Bone marrow aspirate smear.
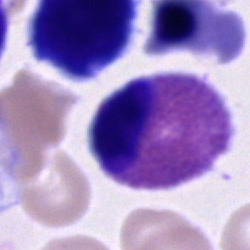 The classification is eosinophilic granulocyte.